Bone marrow aspirate smear.
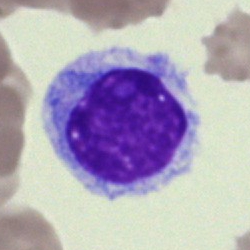Classification = lymphocyte.